Cropped around one cell · bone marrow aspirate smear: 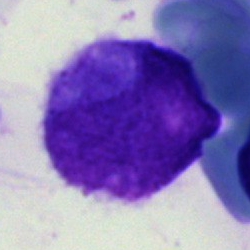

Q: What cell is this?
A: It is a blast.